Bone marrow smear; 250 by 250 pixels — 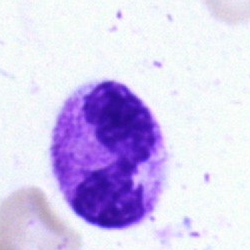 A segmented neutrophil.